Bone marrow aspirate smear:
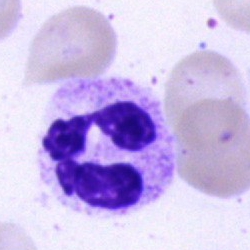

Cell type: neutrophil (segmented).